Field centered on one cell · bone marrow aspirate smear
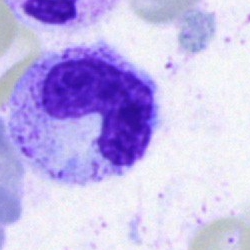

Cell at the center identified as a neutrophil (band).